250 by 250 pixels. Single-cell crop. Bone marrow aspirate smear: 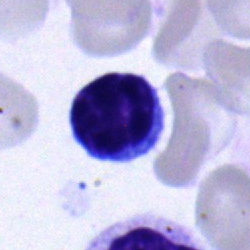
This is a lymphocyte.